Peripheral blood smear
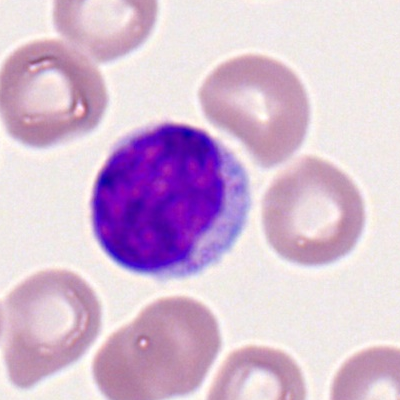
Morphological class — lymphocyte.